CellaVision DM96 digital cell image · peripheral blood smear: 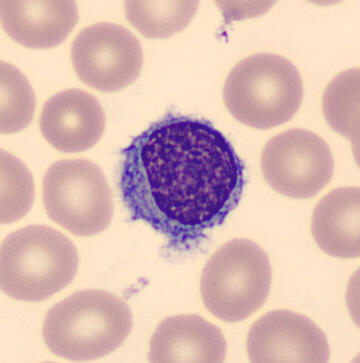Impression → lymphocyte.